Bone marrow aspirate smear — 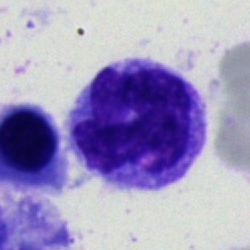

Showing a monocyte.